Bone marrow aspirate smear.
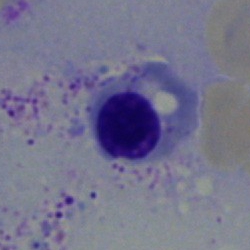
Q: What is shown here?
A: An erythroblast.